Bone marrow aspirate smear:
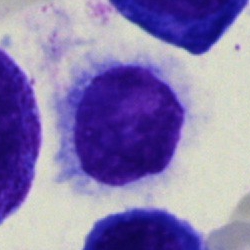
The morphological class is hairy cell.